Bone marrow smear. Cell of interest centered in the field — 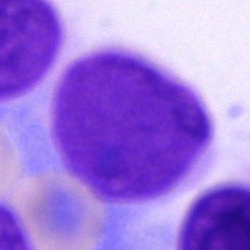

The cell shown is an artefact.